Bone marrow smear · brightfield, 40× oil-immersion objective: 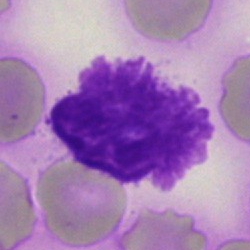
This is an artefact.